Bone marrow aspirate smear; 40× oil immersion:
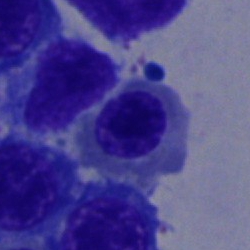Cell type — nucleated red cell.